Bone marrow aspirate smear.
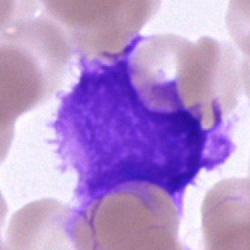
Morphology consistent with an artifact.